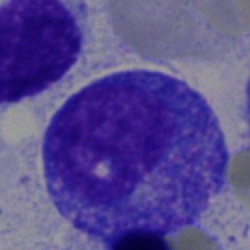

Cell: promyelocyte.